Bone marrow aspirate smear; 250×250 px: 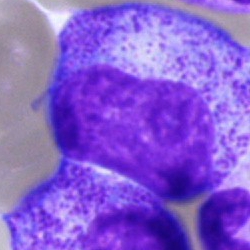
Morphological class — progranulocyte.